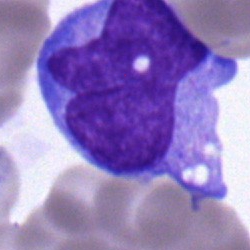
Q: Which cell type is shown here?
A: A monocyte.